Single-cell crop. Bone marrow smear
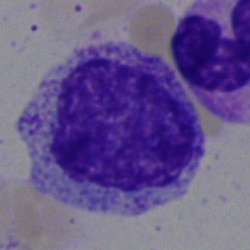 This is a myelocyte.